May-Grünwald-Giemsa stain · cell of interest centered in the field · bone marrow aspirate smear:
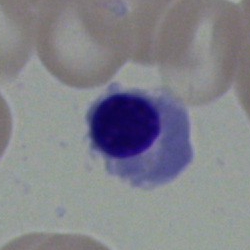

Morphology consistent with a normoblast.